Bone marrow smear
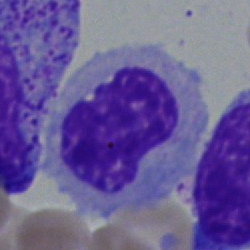 Specimen: bone marrow aspirate smear.
Cell: metamyelocyte.